Bone marrow aspirate smear. Brightfield microscopy, 40× oil immersion. 250×250: 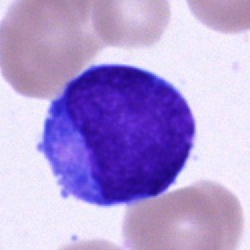
Q: What is the morphological classification of this cell?
A: This is a blast cell.